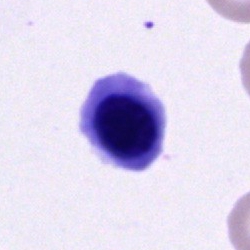
Morphological class: normoblast.